Bone marrow aspirate smear
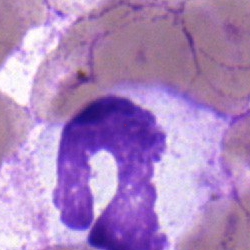Morphological class = stab cell.